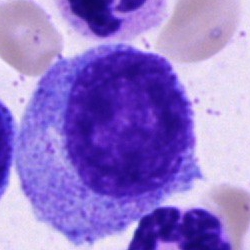The morphological class is promyelocyte.